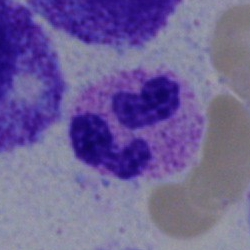
A polymorphonuclear neutrophil.